Bone marrow aspirate smear
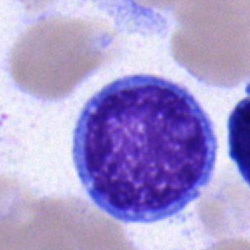 The classification is blast.